Cropped around one cell · bone marrow aspirate smear · Pappenheim-stained.
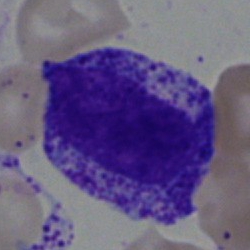

This is a myelocyte.